Bone marrow smear.
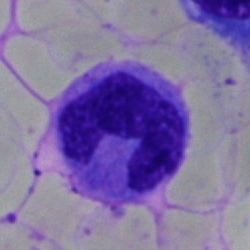
Classification — monocyte.